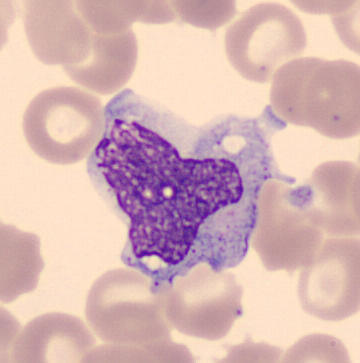
The cell shown is a monocyte.